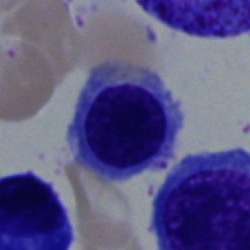Specimen: bone marrow smear.
Cell: normoblast.